250×250 px. Bone marrow smear
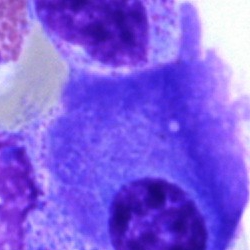Q: What is the morphological classification of this cell?
A: This is a plasmacyte.